Bone marrow smear.
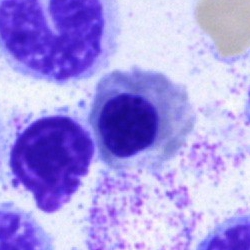 Cell type: erythroblast.